Bone marrow aspirate smear
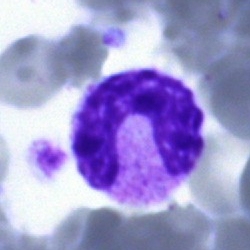

The cell is band neutrophil.